Bone marrow smear. 40× oil immersion.
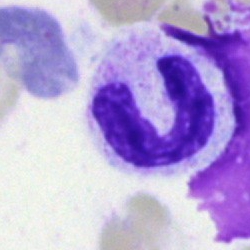
The cell is neutrophil (band).